Bone marrow aspirate smear. 250×250 px:
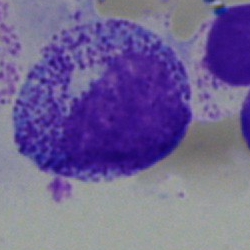
The cell shown is a myelocyte.